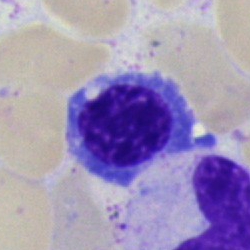Normoblast.